Peripheral blood smear. Single-cell crop. Brightfield, 100× oil-immersion objective.
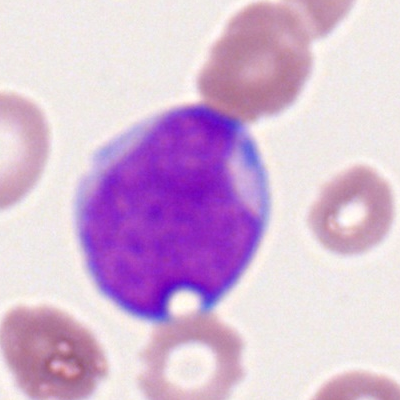

{"cell_type": "myeloid blast", "lineage": "myeloid"}